Bone marrow smear; 250×250.
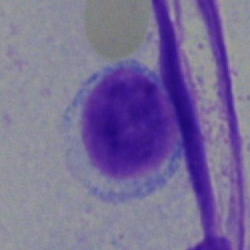 Q: What cell is this?
A: This is a lymphocyte.